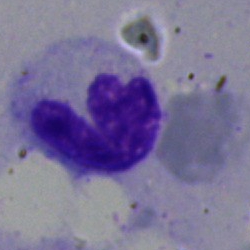
Cell: polymorphonuclear neutrophil.